Bone marrow aspirate smear
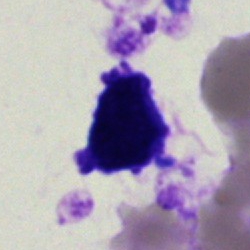
Showing an artifact.